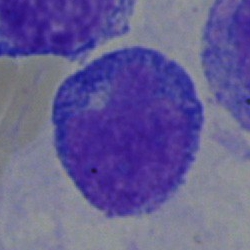
Cell = blast.